Bone marrow smear
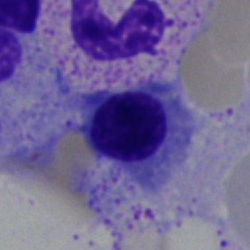
An erythroblast.